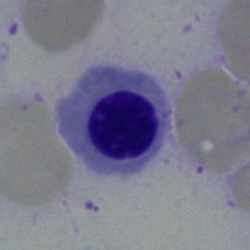
Specimen: bone marrow aspirate smear.
Classification: nucleated red blood cell.
Lineage: erythroid.